Bone marrow aspirate smear; 40× objective, oil immersion; May-Grünwald-Giemsa/Pappenheim stain:
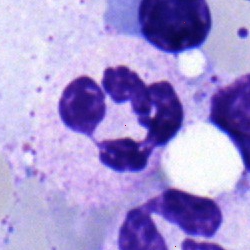
The cell shown is a neutrophil (segmented).